Peripheral blood smear: 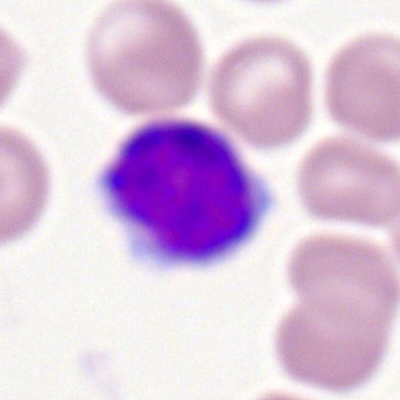 Lymphocyte.